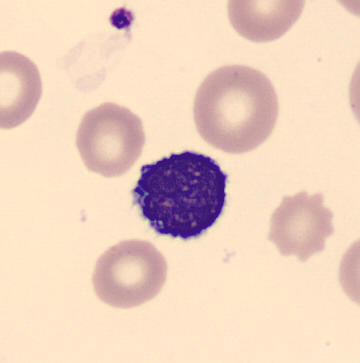 Acquisition: Peripheral blood smear. Classification: lymphocyte.